Brightfield, 40× oil-immersion objective · bone marrow smear
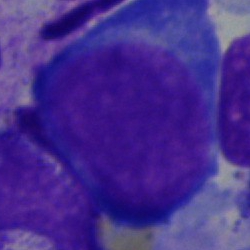 Q: What cell is this?
A: This is a proerythroblast.